Cropped around one cell · bone marrow smear · brightfield, 40× oil-immersion objective:
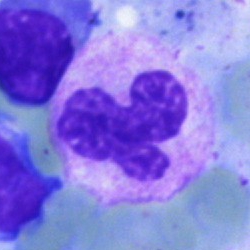
This is a polymorphonuclear neutrophil.